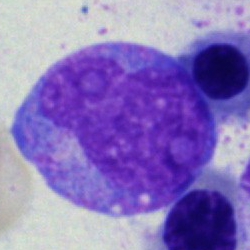Q: What type of cell is this?
A: This is a progranulocyte.